Bone marrow aspirate smear.
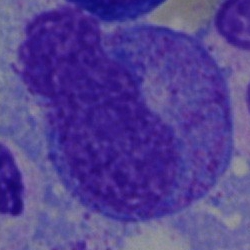
Morphological class = promyelocyte.